Bone marrow aspirate smear
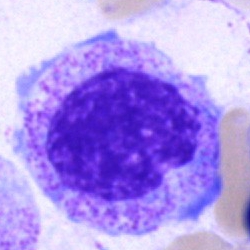

Progranulocyte.